40× oil immersion; bone marrow smear:
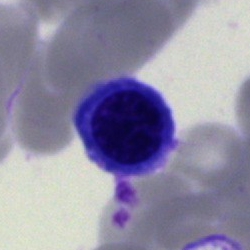Q: Which cell type is shown here?
A: A normoblast.